Bone marrow aspirate smear
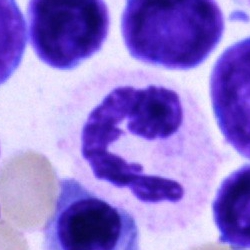

The cell shown is a polymorphonuclear neutrophil.